Bone marrow smear; cell of interest centered in the field — 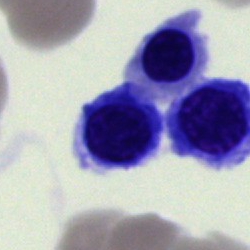

Q: What cell is this?
A: Nucleated red cell.